Bone marrow smear.
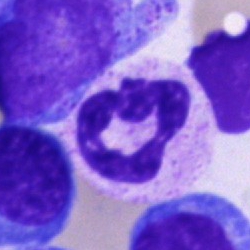
{"cell_type": "neutrophil (segmented)", "lineage": "myeloid"}